Bone marrow aspirate smear.
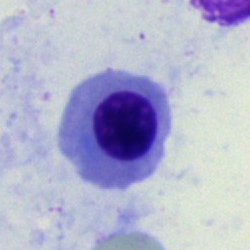
Morphological class — erythroblast.